Bone marrow aspirate smear.
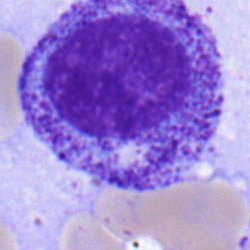Specimen: bone marrow aspirate smear.
Morphological class: promyelocyte.